Bone marrow aspirate smear:
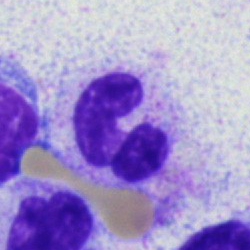
Morphological class: polymorphonuclear neutrophil.